Bone marrow aspirate smear; image size 250×250: 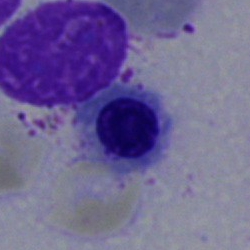Specimen: bone marrow aspirate smear.
Morphological class: normoblast.
Lineage: erythroid.